Bone marrow aspirate smear
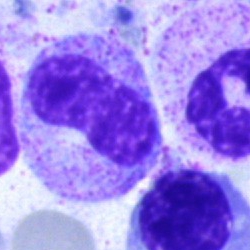 Specimen: bone marrow smear.
Classification: metamyelocyte.